Cell of interest centered in the field. Bone marrow smear — 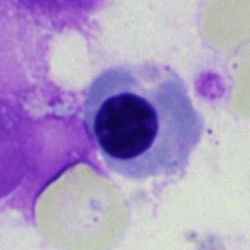

Cell: erythroblast.